Field centered on one cell; image size 250×250; bone marrow aspirate smear: 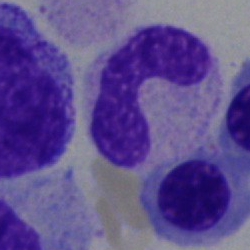Q: What is shown here?
A: Band neutrophil.